Bone marrow smear · 250 by 250 pixels · May-Grünwald-Giemsa/Pappenheim stain
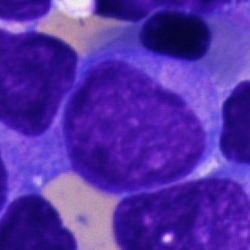

Q: What is the morphological classification of this cell?
A: It is a blast.